Bone marrow smear
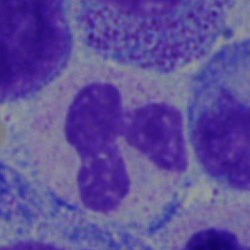 Cell: polymorphonuclear neutrophil.